Bone marrow aspirate smear
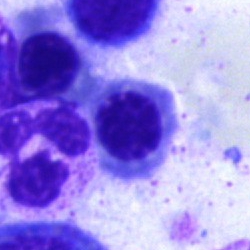 The classification is basophilic granulocyte.